Bone marrow smear · cell of interest centered in the field
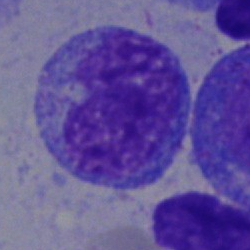
Morphology consistent with a promyelocyte.